Bone marrow aspirate smear — 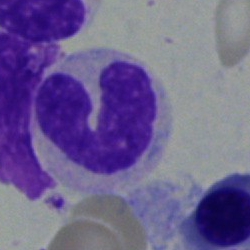 {"cell_type": "neutrophil (band)"}